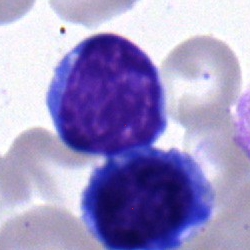 The cell type is lymphocyte.